Bone marrow smear. Cell of interest centered in the field.
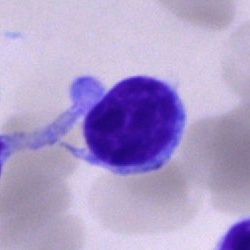 A lymphocyte.